Single-cell crop · imaged on a CellaVision DM96 analyser · peripheral blood film — 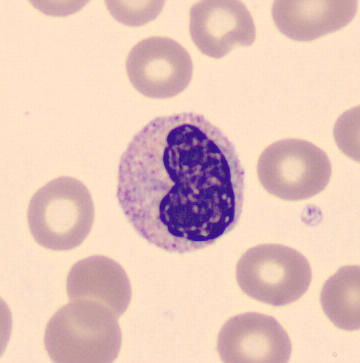

Showing a metamyelocyte.